Bone marrow smear; brightfield microscopy, 40× oil immersion
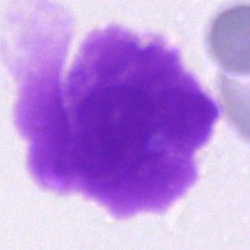 {"cell_type": "artefact"}